Bone marrow smear. Single-cell crop. May-Grünwald-Giemsa stain.
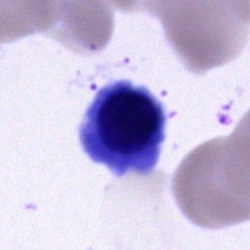 Morphology consistent with a nucleated red cell.